Bone marrow aspirate smear; 250 by 250 pixels; May-Grünwald-Giemsa/Pappenheim stain:
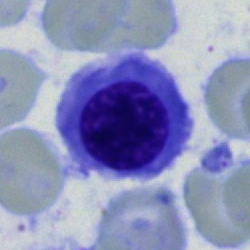{"cell_type": "nucleated red cell"}